Bone marrow smear — 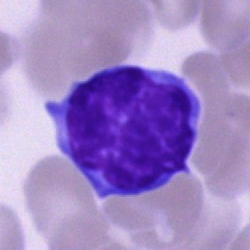Impression → lymphocyte.